Brightfield, 40× oil-immersion objective · bone marrow aspirate smear — 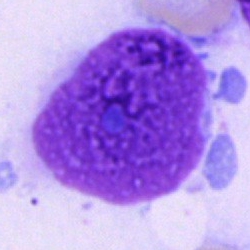

The cell shown is an artefact.